Field centered on one cell. Bone marrow aspirate smear. 250×250 px
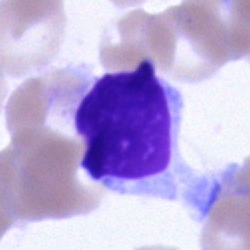
Q: What is shown here?
A: An artifact.